May-Grünwald-Giemsa stain. Brightfield microscopy, 40× oil immersion. Bone marrow aspirate smear:
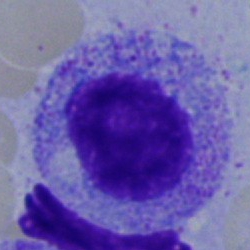Specimen: bone marrow smear.
Morphological class: myelocyte.